Bone marrow aspirate smear:
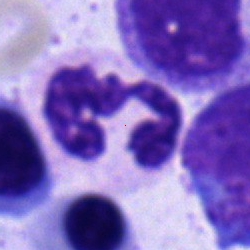

Classification: polymorphonuclear neutrophil.